Bone marrow aspirate smear
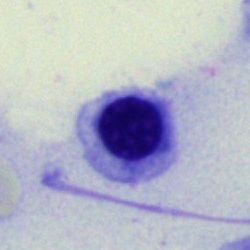
This is a normoblast.